Bone marrow aspirate smear; 250×250; single-cell crop
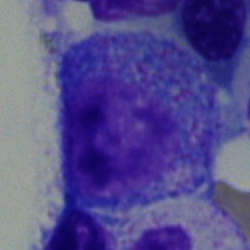

Morphology — progranulocyte.